40× objective, oil immersion; bone marrow smear
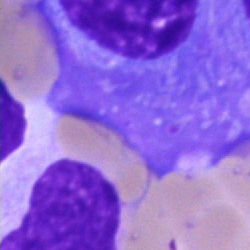Classification: plasma cell.